Bone marrow aspirate smear: 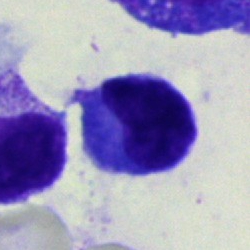

Morphological class: lymphocyte.